Field centered on one cell. Bone marrow smear — 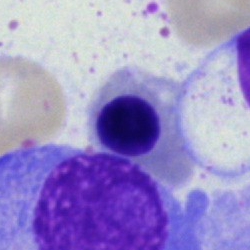
Q: Identify the cell.
A: It is a normoblast.